Bone marrow aspirate smear. MGG-stained:
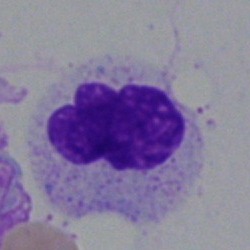
Q: Identify the cell.
A: It is a neutrophil (segmented).